Bone marrow aspirate smear · 250×250 px:
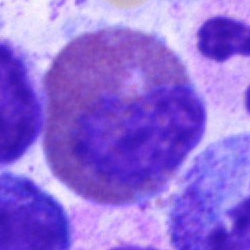

Impression — eosinophil.